Bone marrow aspirate smear. 250×250 px
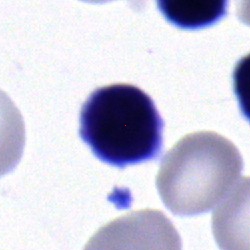 Morphological class = lymphocyte.